Bone marrow smear
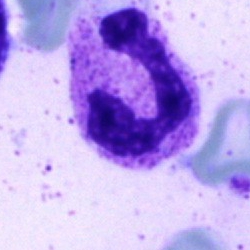 Cell: segmented neutrophil.